Bone marrow aspirate smear: 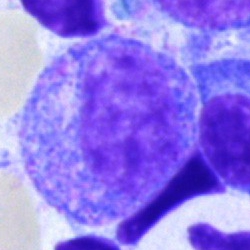
Q: What is the morphological classification of this cell?
A: Progranulocyte.